Bone marrow aspirate smear
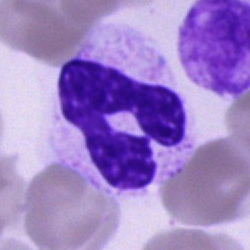 Stab cell.